Bone marrow aspirate smear — 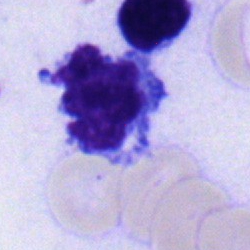
The cell shown is a lymphocyte.